Bone marrow smear — 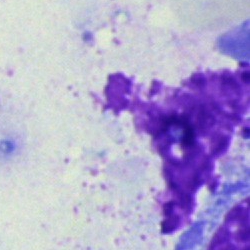

Showing an artifact.